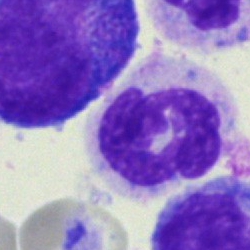
The cell shown is a polymorphonuclear neutrophil.